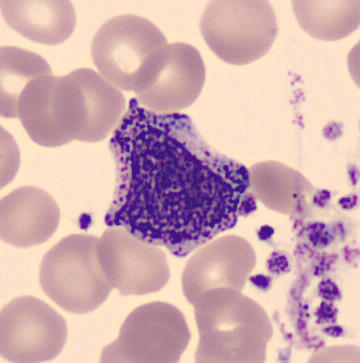 The cell is myelocyte.